250×250; bone marrow smear — 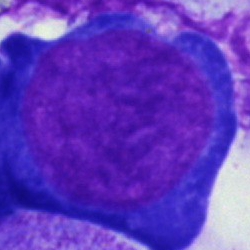Cell at the center identified as a proerythroblast.